Bone marrow aspirate smear
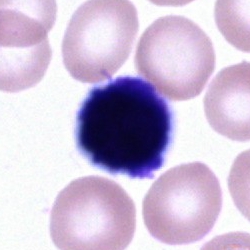
Showing an unidentifiable cell.